MGG-stained; bone marrow aspirate smear:
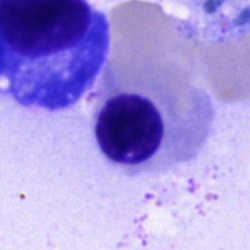 Q: What cell is this?
A: This is a nucleated red cell.